Bone marrow smear.
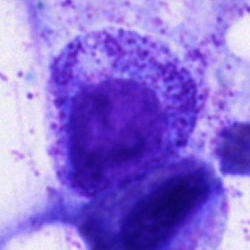
Cell type: promyelocyte.